Peripheral blood smear — 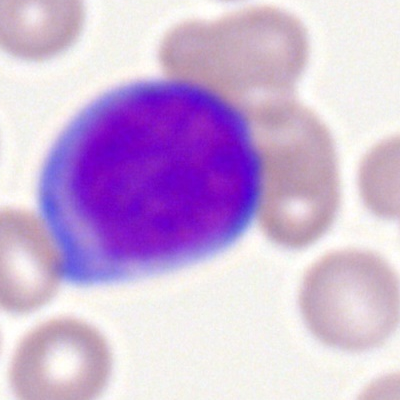The classification is myeloid blast.